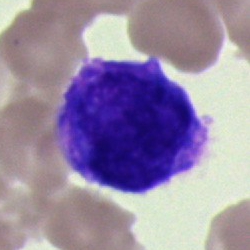 Q: Identify the cell.
A: Blast cell.